Bone marrow smear: 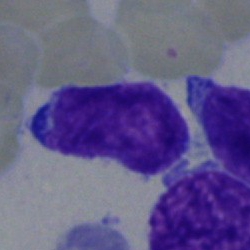
Morphology → blast.